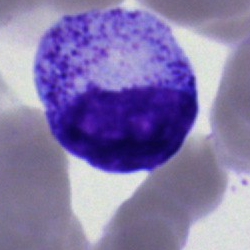A progranulocyte.